Bone marrow smear — 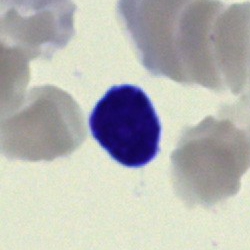 A lymphocyte.